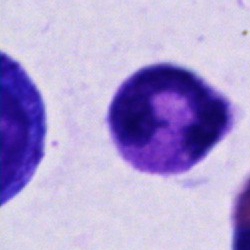 Bone marrow aspirate smear, cell at the center — stab cell.